Bone marrow aspirate smear: 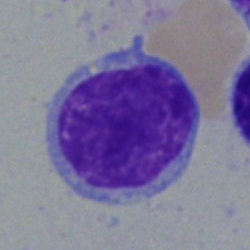
Impression — lymphocyte.